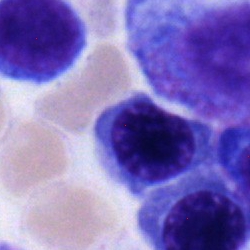
Classification = normoblast.